Bone marrow smear:
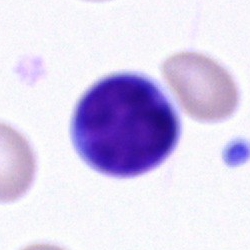Q: Identify the cell.
A: This is a lymphocyte.